Bone marrow smear
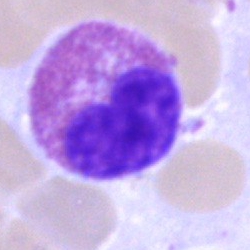
Impression — eosinophilic granulocyte.